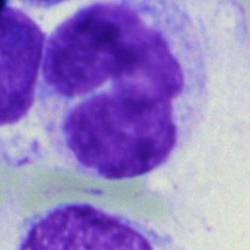Morphology → monocyte.